Brightfield, 40× oil-immersion objective. Bone marrow smear. MGG-stained:
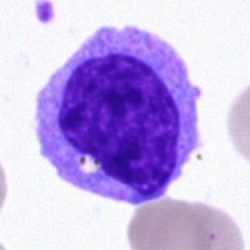 Q: Identify the cell.
A: A monocyte.